40× objective, oil immersion · bone marrow aspirate smear — 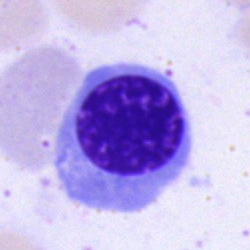Morphology → nucleated red blood cell.